Bone marrow aspirate smear · field centered on one cell · May-Grünwald-Giemsa/Pappenheim stain:
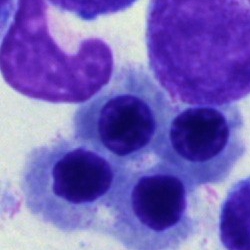
Q: What is shown here?
A: This is an erythroblast.